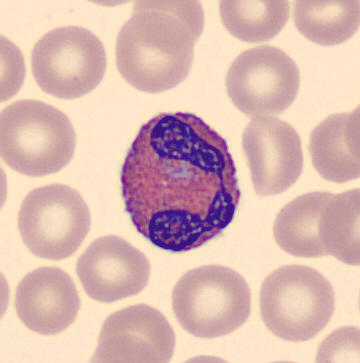 The classification is eosinophil. Image: Cropped around one cell; peripheral blood smear.